Peripheral blood film:
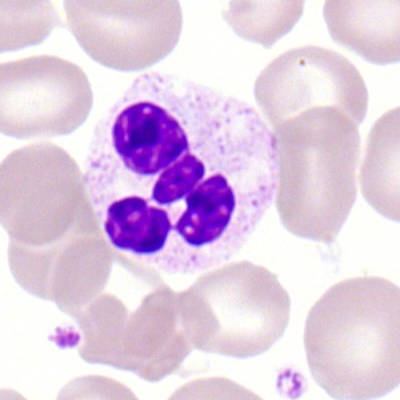 Cell at the center identified as a polymorphonuclear neutrophil.